Bone marrow aspirate smear: 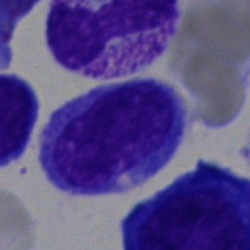Cell = unidentifiable cell.